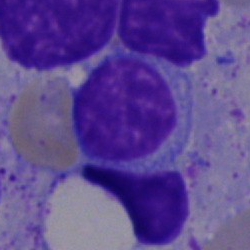Morphology consistent with a lymphocyte.